May-Grünwald-Giemsa/Pappenheim stain · 250×250 px · bone marrow aspirate smear:
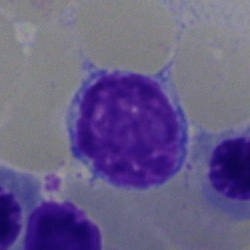

Q: Identify the cell.
A: Lymphocyte.